Bone marrow aspirate smear: 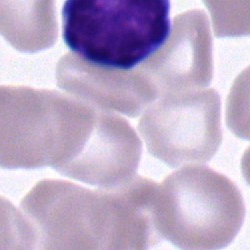Morphological class = lymphocyte.